Bone marrow smear: 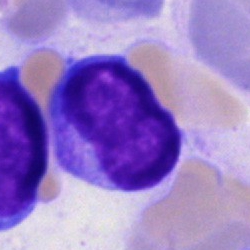
Q: Identify the cell.
A: This is a blast.